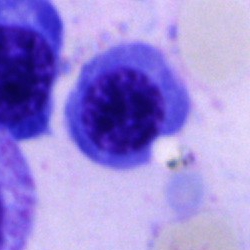

Q: Identify the cell.
A: It is an erythroblast.